Bone marrow aspirate smear — 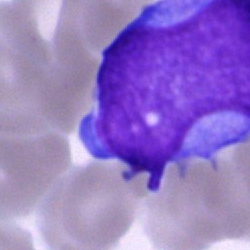

Specimen: bone marrow aspirate smear.
Morphological class: blast cell.